Bone marrow aspirate smear. 250×250 px
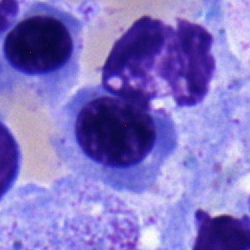 Specimen: bone marrow aspirate smear.
Morphological class: erythroblast.
Lineage: erythroid.